Field centered on one cell; bone marrow aspirate smear; 40× objective, oil immersion.
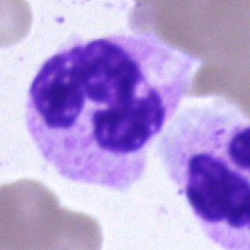

{"cell_type": "segmented neutrophil", "lineage": "myeloid"}